Bone marrow aspirate smear
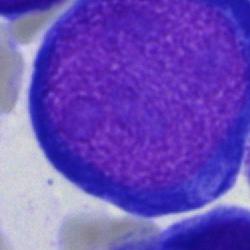 Q: What is the morphological classification of this cell?
A: Proerythroblast.